Bone marrow aspirate smear. Cropped around one cell
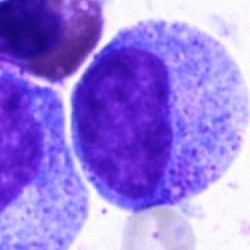
Q: What type of cell is this?
A: It is a promyelocyte.